Pappenheim-stained; bone marrow aspirate smear
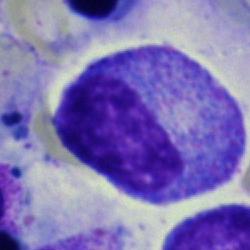
The cell shown is a progranulocyte.